Bone marrow aspirate smear
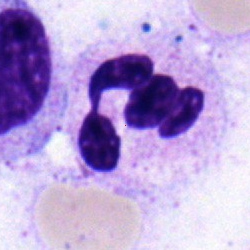
Morphology → segmented neutrophil.